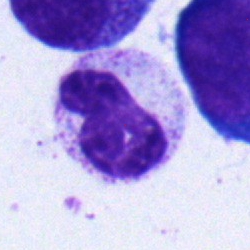
Cell at the center identified as a neutrophil (band).